Bone marrow smear: 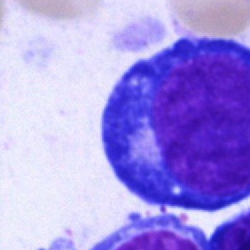Showing a proerythroblast.